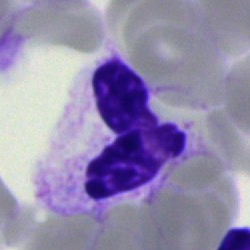
Specimen: bone marrow smear.
Classification: neutrophil (segmented).